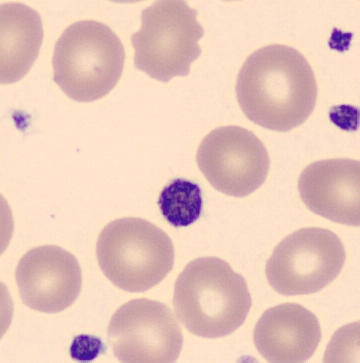 360×363.

Specimen: peripheral blood film.
Morphological class: platelet.